400×400 px · cropped around one cell · peripheral blood smear.
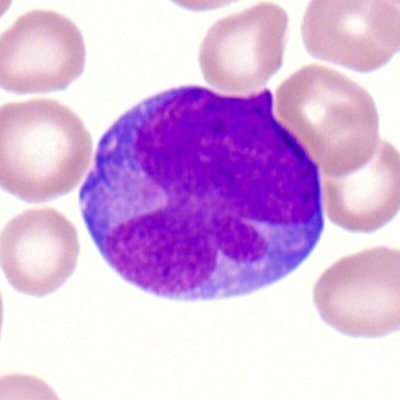

Impression → myeloblast.